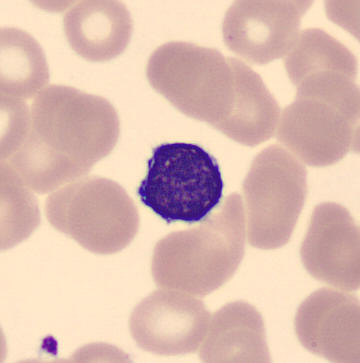

Identified as a lymphocyte. Image: Field centered on one cell. Peripheral blood film.